Bone marrow aspirate smear:
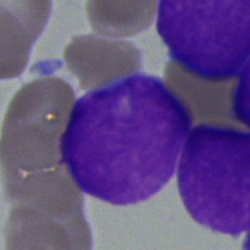

Impression → blast cell.